Bone marrow aspirate smear.
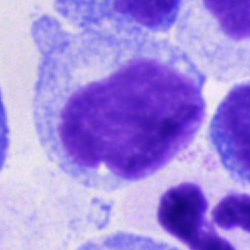

A blast cell.